Image size 250×250; bone marrow smear — 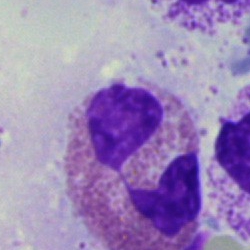Cell type = eosinophilic granulocyte.